Bone marrow aspirate smear.
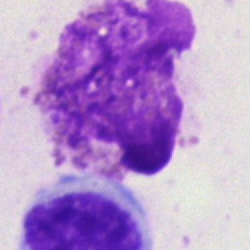
Specimen: bone marrow smear.
Morphological class: artefact.